Bone marrow smear; Pappenheim-stained: 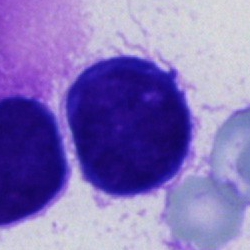 The cell type is unidentifiable cell.